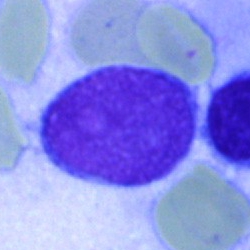
{"cell_type": "blast cell"}